Bone marrow smear; 250 by 250 pixels: 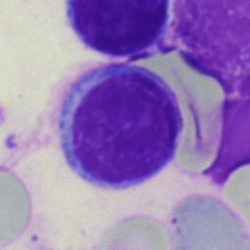
Impression — lymphocyte.